Peripheral blood smear · Romanowsky-stained — 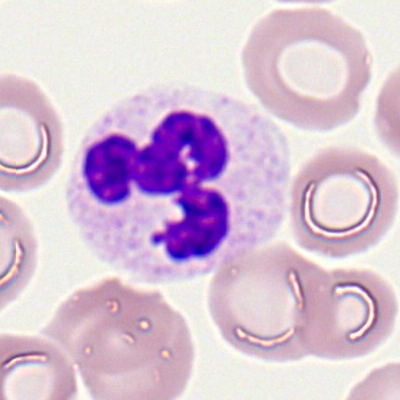 Showing a polymorphonuclear neutrophil.